Peripheral blood smear:
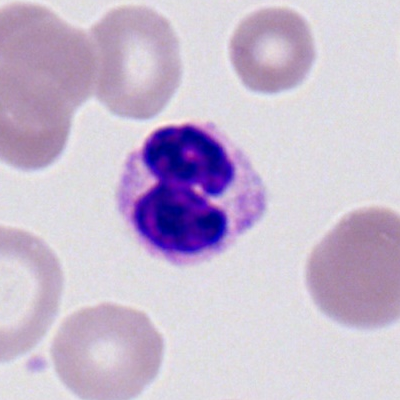 Impression — neutrophil (segmented).